May-Grünwald-Giemsa/Pappenheim stain · image size 250×250 · bone marrow smear — 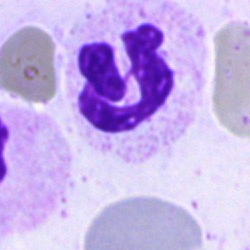{"cell_type": "polymorphonuclear neutrophil", "lineage": "myeloid"}